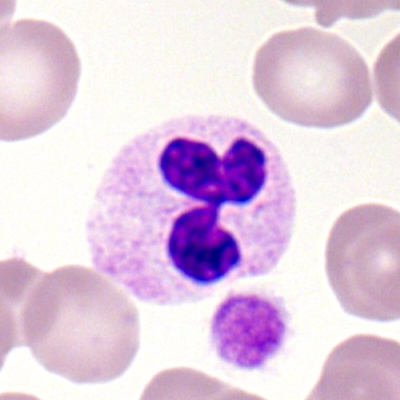
Morphology consistent with a neutrophil (segmented).